Field centered on one cell. Bone marrow smear. Pappenheim-stained: 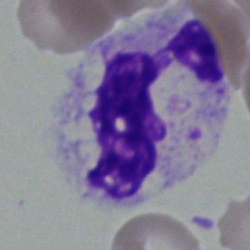

Impression — segmented neutrophil.